Peripheral blood smear:
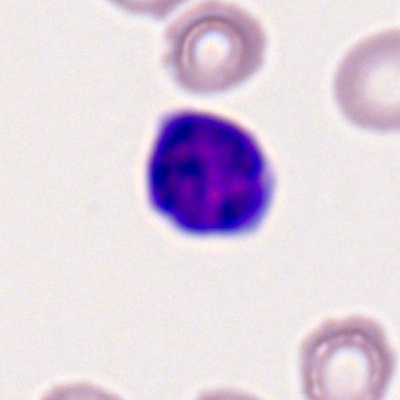
Typical lymphocyte.